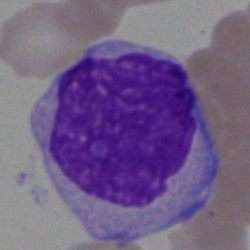 The cell is blast.